Bone marrow smear: 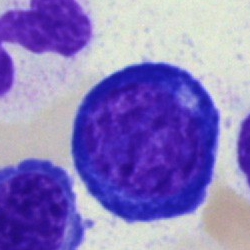Morphology consistent with a nucleated red cell.